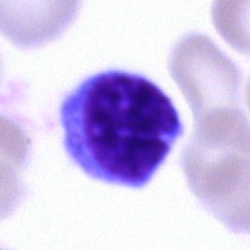 Classification — lymphocyte.